MGG-stained; bone marrow aspirate smear — 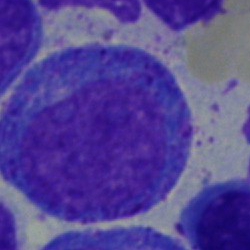 Impression → promyelocyte.